Bone marrow aspirate smear:
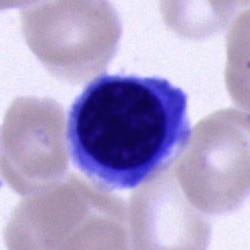
Cell: erythroblast.